Bone marrow aspirate smear.
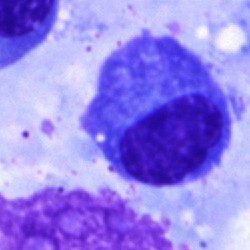

Cell: plasma cell.